Bone marrow smear. Single-cell crop: 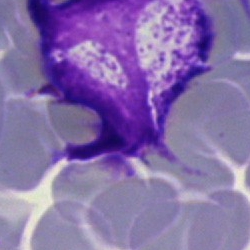
The cell shown is a segmented neutrophil.